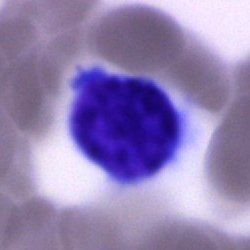

Morphological class = lymphocyte.